Bone marrow aspirate smear. May-Grünwald-Giemsa stain. Field centered on one cell: 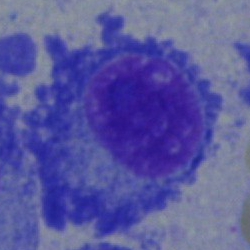
Morphological class — plasmacyte.